Bone marrow smear.
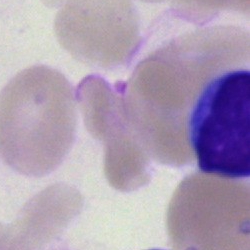The cell shown is a lymphocyte.